Romanowsky-stained · cell of interest centered in the field · peripheral blood film: 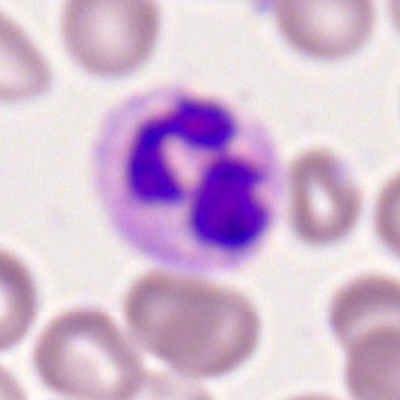Morphology consistent with a polymorphonuclear neutrophil.